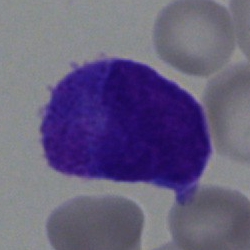

Bone marrow aspirate smear, cell at the center — blast.